Bone marrow aspirate smear: 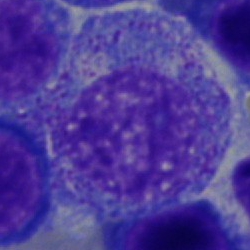Impression → myelocyte.